40× objective, oil immersion. Bone marrow aspirate smear. Field centered on one cell: 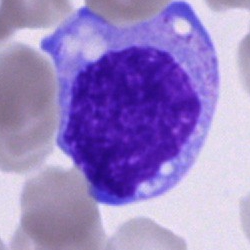Q: What type of cell is this?
A: It is an unidentifiable cell.